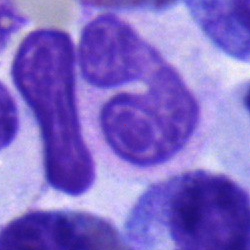

Impression — band-form neutrophil.